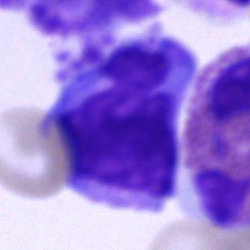 Q: What is the morphological classification of this cell?
A: Unidentifiable cell.